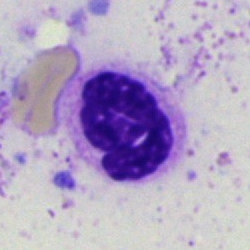

Cell = polymorphonuclear neutrophil.